Bone marrow smear.
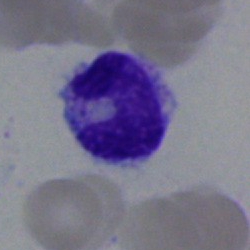
{"cell_type": "neutrophil (band)", "lineage": "myeloid"}